Bone marrow aspirate smear. Single-cell crop. May-Grünwald-Giemsa/Pappenheim stain.
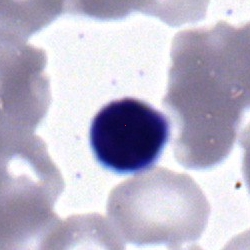

The cell shown is a lymphocyte.